Bone marrow aspirate smear; May-Grünwald-Giemsa stain: 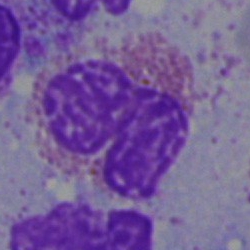{"cell_type": "eosinophilic granulocyte"}